Bone marrow aspirate smear · 40× objective, oil immersion:
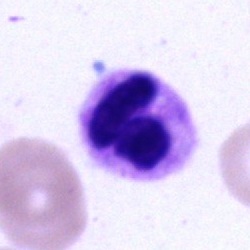Segmented neutrophil.